Bone marrow smear. MGG-stained.
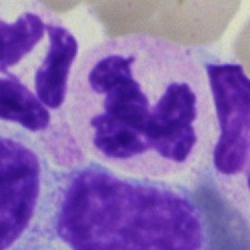A neutrophil (segmented).